Bone marrow aspirate smear — 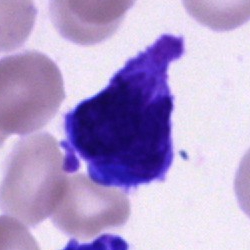Cell — unidentifiable cell.